250×250 px. Bone marrow aspirate smear:
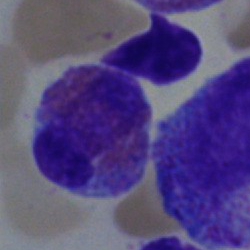
An eosinophilic granulocyte.